Bone marrow smear · May-Grünwald-Giemsa stain · cropped around one cell
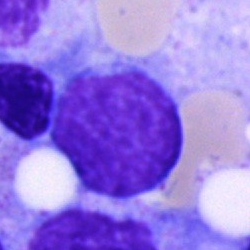

Showing a blast cell.